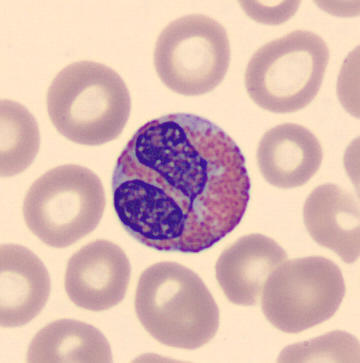Q: What is shown here?
A: Eosinophilic granulocyte. Preparation: Peripheral blood film. Automated cell imaging (CellaVision DM96).